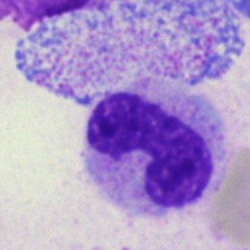Q: Which cell type is shown here?
A: A stab cell.